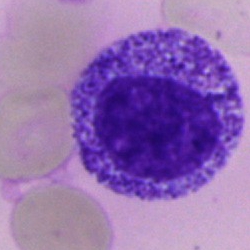

This is a myelocyte.